250×250. Bone marrow aspirate smear — 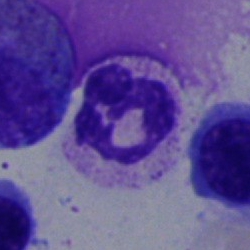
Impression → polymorphonuclear neutrophil.